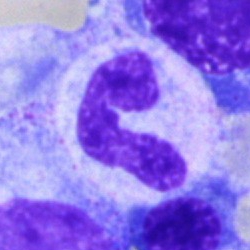
Q: What cell is this?
A: This is a segmented neutrophil.